Pappenheim-stained. Single-cell crop. Bone marrow aspirate smear: 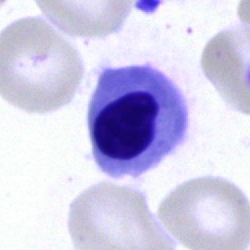
Impression → erythroblast.